Bone marrow aspirate smear:
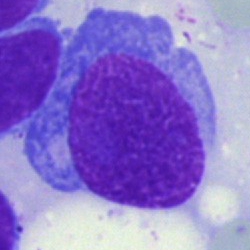

Showing a proerythroblast.